Bone marrow smear. Single-cell crop.
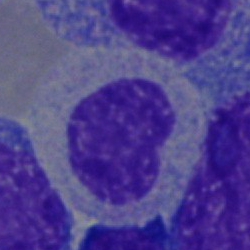
Q: Which cell type is shown here?
A: It is a metamyelocyte.